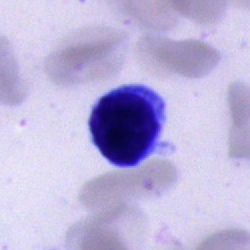Cell type: unidentifiable cell.